Bone marrow aspirate smear; single-cell crop:
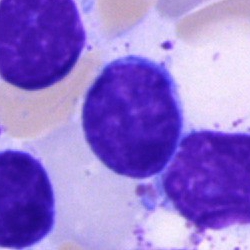Q: Which cell type is shown here?
A: A lymphocyte.